Bone marrow smear:
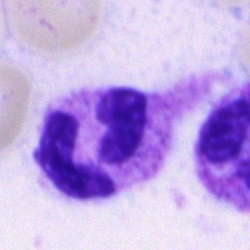 The cell shown is a segmented neutrophil.